Cropped around one cell. 400×400. Peripheral blood film.
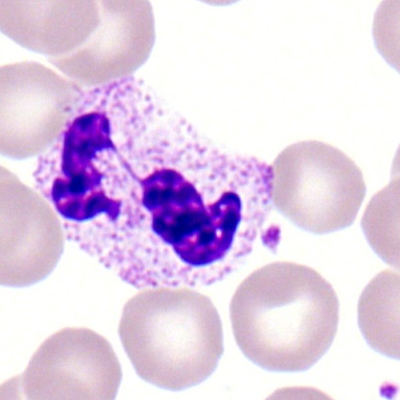 Specimen: peripheral blood film.
Cell type: polymorphonuclear neutrophil.
Lineage: myeloid.